40× objective, oil immersion · bone marrow smear · MGG-stained — 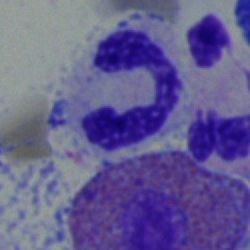
{"cell_type": "polymorphonuclear neutrophil", "lineage": "myeloid"}